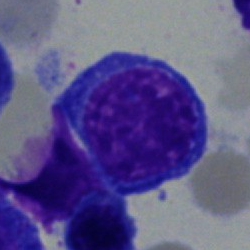

Classification — nucleated red blood cell.